Bone marrow smear. 40× oil immersion — 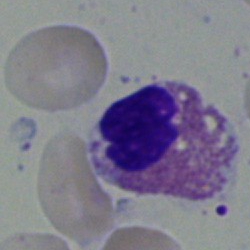
Morphology — eosinophil.